Peripheral blood film
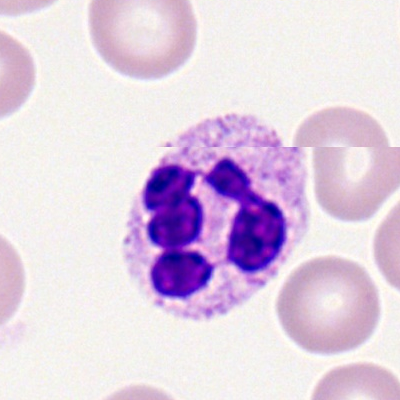

Cell = neutrophil (segmented).